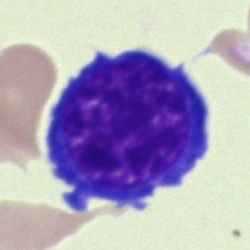 Classification: erythroblast.